Brightfield microscopy, 40× oil immersion; May-Grünwald-Giemsa stain; bone marrow aspirate smear: 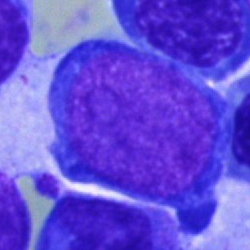Q: What is shown here?
A: This is a blast cell.